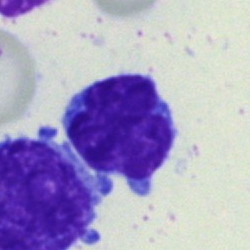 Morphology consistent with a lymphocyte.